Bone marrow aspirate smear.
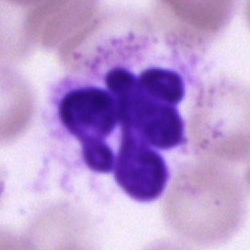Specimen: bone marrow aspirate smear.
Morphological class: neutrophil (segmented).